Bone marrow smear:
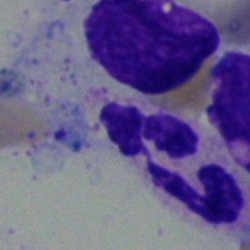

Impression — neutrophil (segmented).